Bone marrow aspirate smear
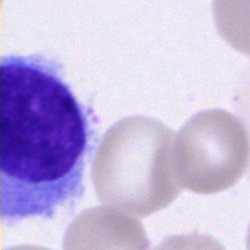
Classification = hairy cell.